Cell of interest centered in the field; brightfield microscopy, 40× oil immersion; bone marrow smear — 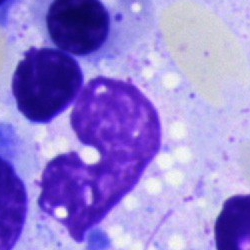 Specimen: bone marrow aspirate smear.
Classification: nucleated red cell.